Bone marrow smear — 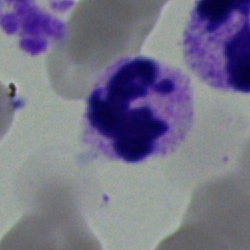 {"cell_type": "neutrophil (segmented)"}